Bone marrow aspirate smear: 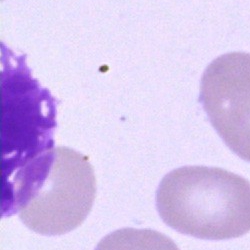

Cell: artefact.